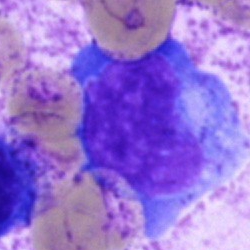 Classification = blast cell.